Cropped around one cell. Bone marrow smear:
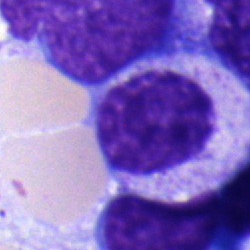 Q: Which cell type is shown here?
A: It is a myelocyte.